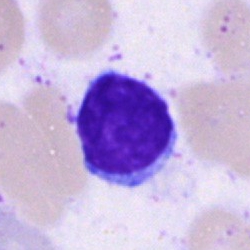Classification — lymphocyte.